400×400 px; peripheral blood film
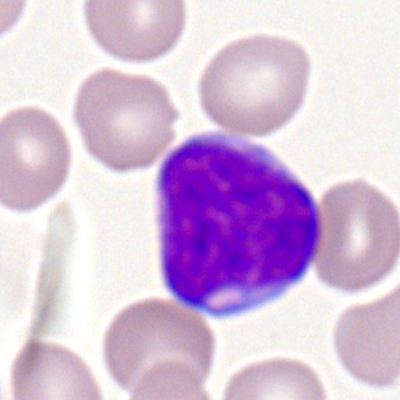
The cell shown is a myeloblast.